Bone marrow aspirate smear · single-cell crop · 40× objective, oil immersion: 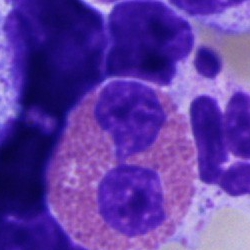The cell shown is an eosinophil.